Field centered on one cell; bone marrow smear; brightfield, 40× oil-immersion objective — 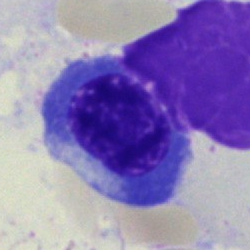An erythroblast.